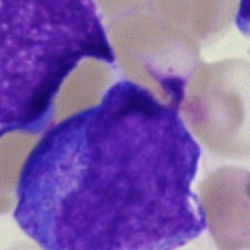Specimen: bone marrow aspirate smear.
Classification: blast.